Cropped around one cell · bone marrow aspirate smear
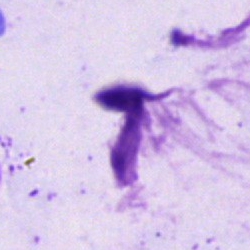Cell type: artefact.